Bone marrow smear — 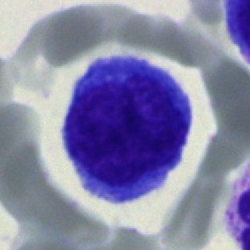

Showing a blast.